Peripheral blood smear · 400×400 px: 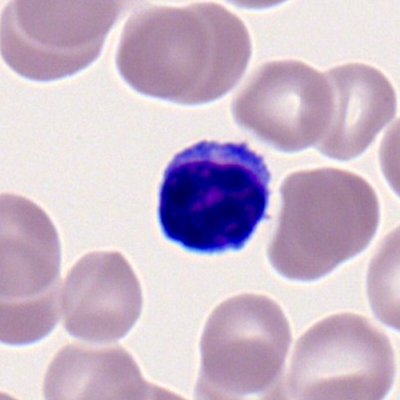
The cell is typical lymphocyte.